Bone marrow smear
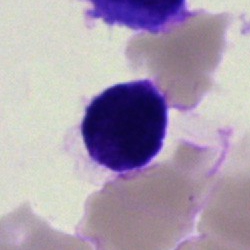

Morphology consistent with an artefact.